Brightfield microscopy, 40× oil immersion · bone marrow smear.
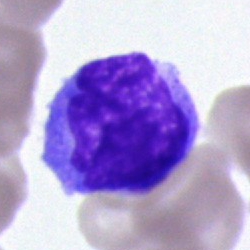Classification = monocyte.